Bone marrow smear.
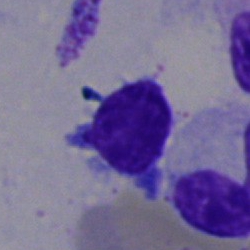

A lymphocyte.